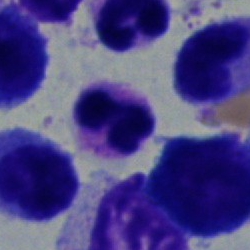Cell type — neutrophil (segmented).